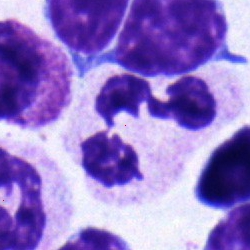 Polymorphonuclear neutrophil.